Peripheral blood film: 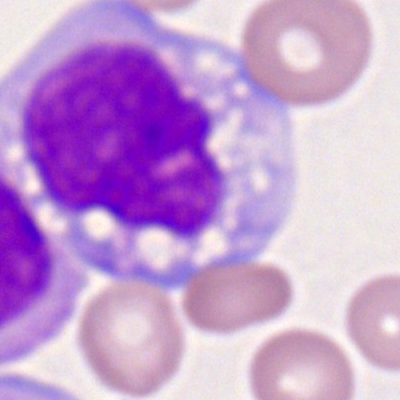

Q: What is shown here?
A: Monocyte.